Bone marrow aspirate smear.
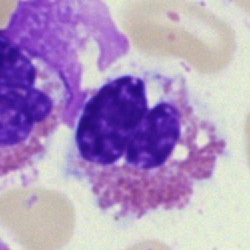

Morphology → basophilic granulocyte.